Bone marrow smear:
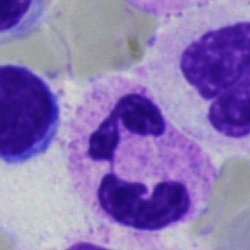 {"cell_type": "segmented neutrophil", "lineage": "myeloid"}